Peripheral blood smear. Romanowsky-type stain.
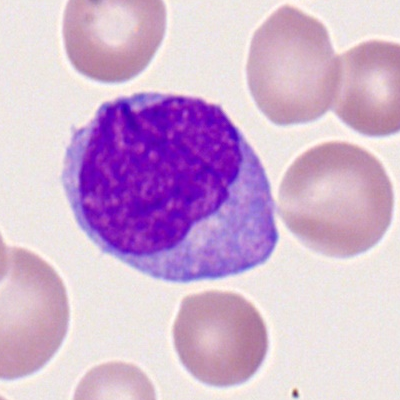
Morphology → monocyte.